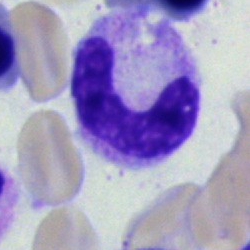
Specimen: bone marrow smear.
Classification: band-form neutrophil.